Bone marrow aspirate smear.
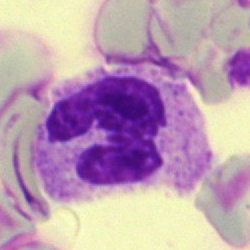This is a polymorphonuclear neutrophil.